Bone marrow smear.
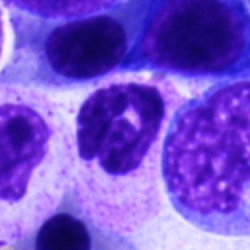

Morphological class: neutrophil (segmented).